Bone marrow smear: 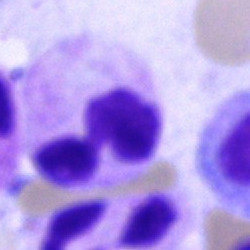Cell type: neutrophil (segmented).